Bone marrow smear — 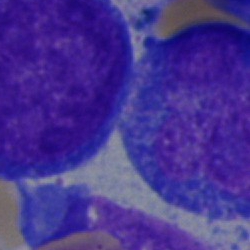

{"cell_type": "blast cell"}